Bone marrow smear: 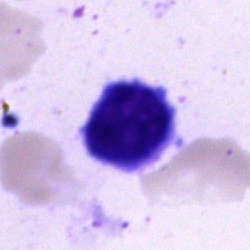

Morphology consistent with a lymphocyte.